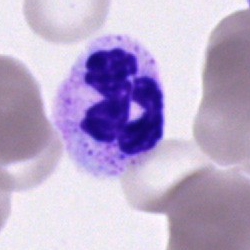
Q: What type of cell is this?
A: This is a polymorphonuclear neutrophil.